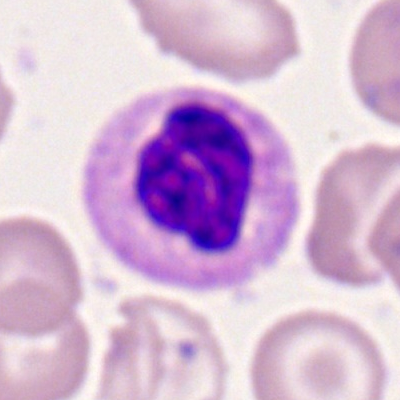
Morphology consistent with a segmented neutrophil.